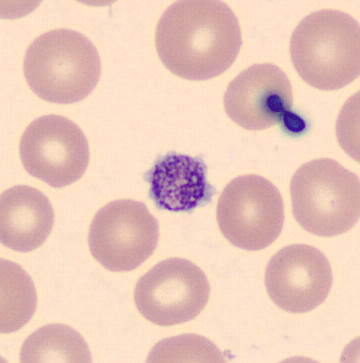

Acquisition: Peripheral blood film.

Thrombocyte.